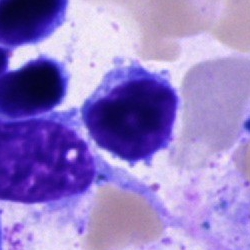

Bone marrow smear showing a lymphocyte.